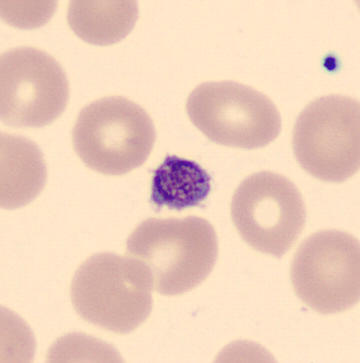 Impression — platelet.

Peripheral blood smear.